Bone marrow smear:
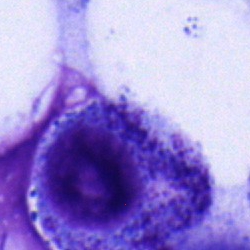Classification: myelocyte.